Bone marrow aspirate smear — 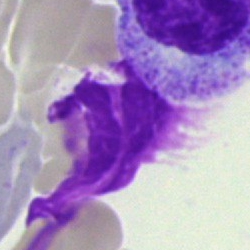 Cell type — artefact.